Peripheral blood smear. Cell of interest centered in the field. Romanowsky-stained
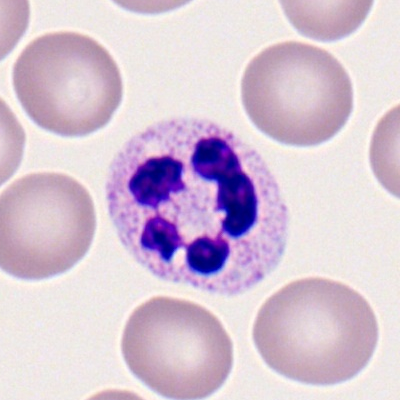Morphological class — segmented neutrophil.